Bone marrow aspirate smear
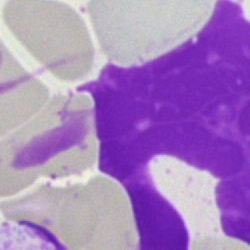
An artifact.